Bone marrow aspirate smear.
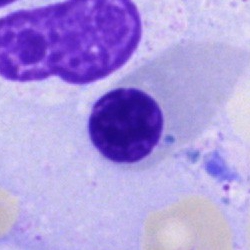 The morphological class is nucleated red blood cell.